Brightfield, 40× oil-immersion objective · bone marrow aspirate smear:
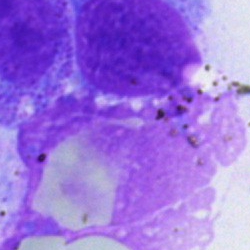

Classification — artefact.